Bone marrow aspirate smear:
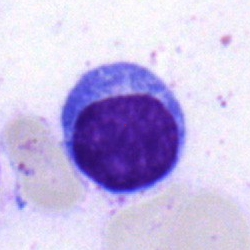Q: What cell is this?
A: It is a lymphocyte.